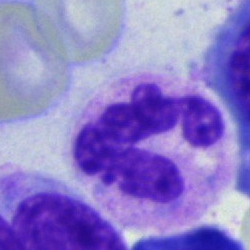 Impression — segmented neutrophil.